Bone marrow aspirate smear: 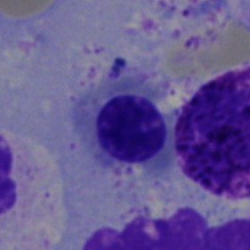{"cell_type": "erythroblast", "lineage": "erythroid"}